250×250; bone marrow smear; brightfield, 40× oil-immersion objective.
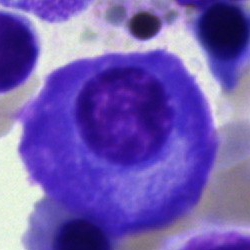 Morphology — plasmacyte.